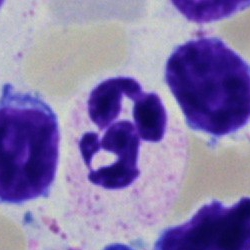Q: Identify the cell.
A: It is a neutrophil (segmented).